Bone marrow aspirate smear:
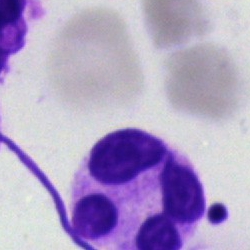
The cell type is neutrophil (segmented).